Bone marrow aspirate smear:
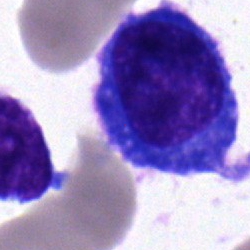 {"cell_type": "plasmacyte", "lineage": "lymphoid"}